Bone marrow smear:
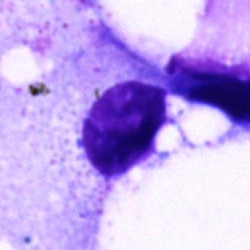 Showing an artefact.